Cell of interest centered in the field. Bone marrow smear.
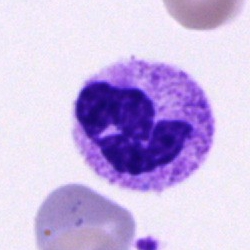

Impression → neutrophil (segmented).